Bone marrow smear: 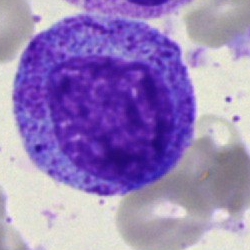 Morphological class: progranulocyte.